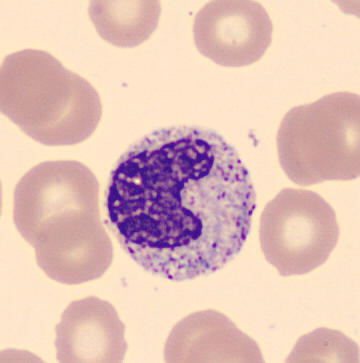 The morphological class is band-form neutrophil. Peripheral blood film. Imaged on a CellaVision DM96 analyser.